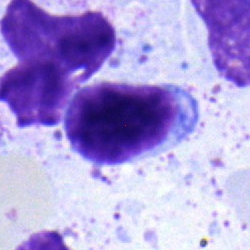

Q: Which cell type is shown here?
A: It is a lymphocyte.